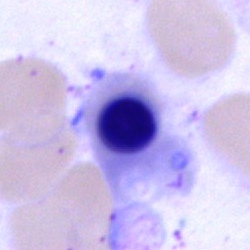 Morphological class: nucleated red cell.